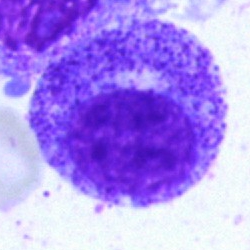
Q: What is shown here?
A: This is a myelocyte.